Bone marrow smear: 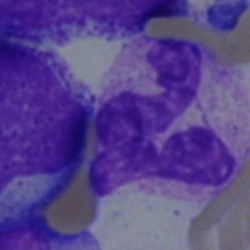

The classification is polymorphonuclear neutrophil.